Cropped around one cell; bone marrow smear; Pappenheim-stained:
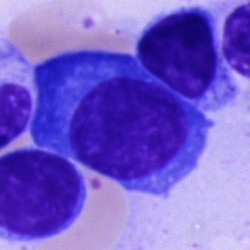 Morphological class: plasma cell.